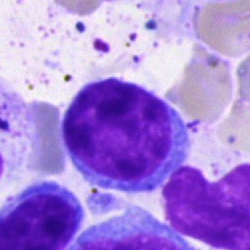 {"cell_type": "lymphocyte"}